Bone marrow smear: 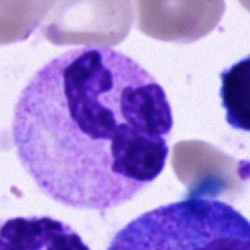 A neutrophil (segmented).